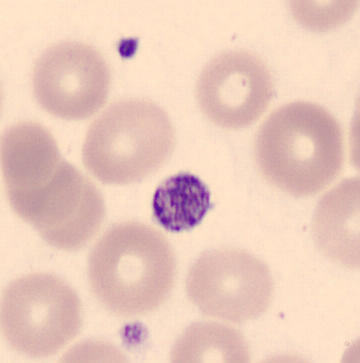Peripheral blood film.

Q: What is shown here?
A: It is a thrombocyte.